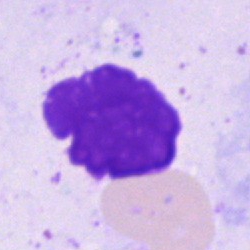

Morphological class — artefact.